Bone marrow smear:
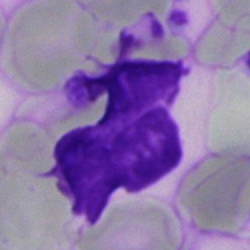 Morphology — artefact.